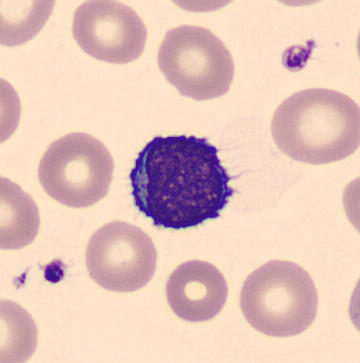
Impression → lymphocyte.